Bone marrow smear.
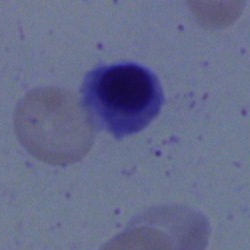Specimen: bone marrow smear.
Cell type: erythroblast.
Lineage: erythroid.